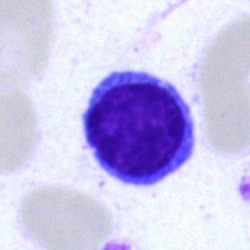

Single-cell crop from a bone marrow smear: lymphocyte.